Bone marrow smear.
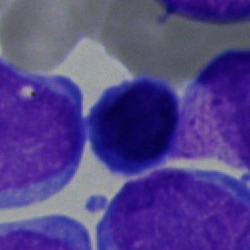
The cell is lymphocyte.